Cell of interest centered in the field · bone marrow aspirate smear
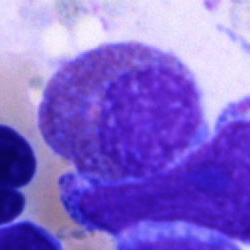
Specimen: bone marrow smear.
Cell: eosinophil.
Lineage: myeloid.